Bone marrow aspirate smear · 250 by 250 pixels.
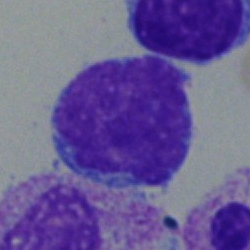

A blast.